Bone marrow aspirate smear
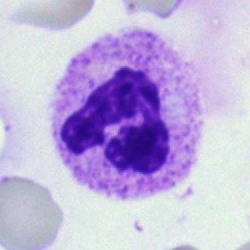

Specimen: bone marrow smear.
Morphological class: segmented neutrophil.
Lineage: myeloid.